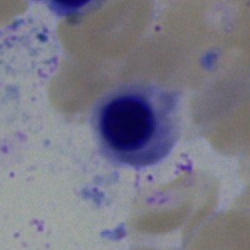

Specimen: bone marrow smear.
Classification: nucleated red blood cell.
Lineage: erythroid.